Bone marrow smear — 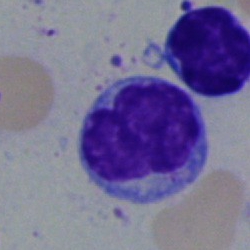Q: What type of cell is this?
A: This is a lymphocyte.